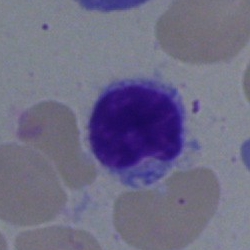Morphology consistent with a lymphocyte.